250 by 250 pixels. Single-cell crop. Bone marrow smear:
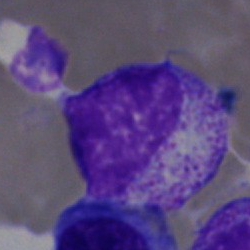
Morphology consistent with a myelocyte.